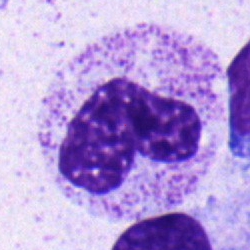

{"cell_type": "band-form neutrophil"}